40× oil immersion · bone marrow smear
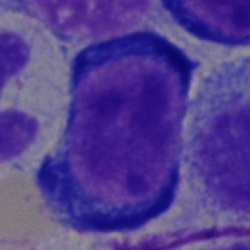
A pronormoblast.